May-Grünwald-Giemsa/Pappenheim stain · bone marrow smear:
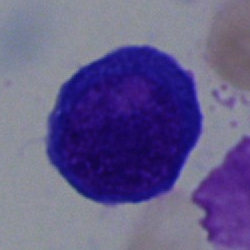Pronormoblast.